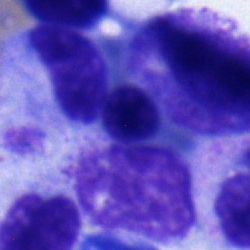

Single-cell crop from a bone marrow smear: nucleated red cell.